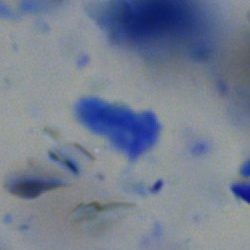

Single-cell crop from a bone marrow smear: artifact.